Peripheral blood film · MGG stain · cell of interest centered in the field — 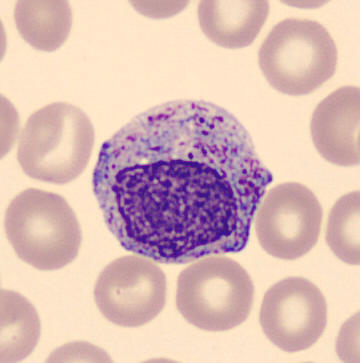Identified as a myelocyte.